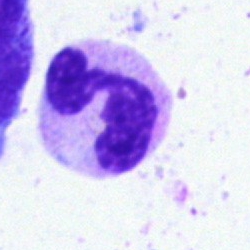A segmented neutrophil.